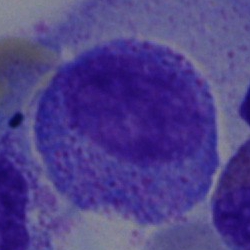 Cell type: myelocyte.